Bone marrow smear — 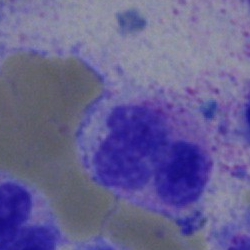 Morphology consistent with a neutrophil (segmented).